Bone marrow smear: 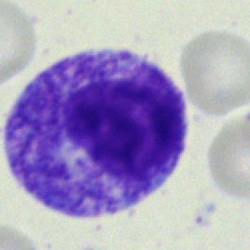

Impression — myelocyte.